Image size 250×250. Bone marrow smear:
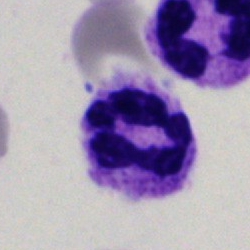 Morphological class: segmented neutrophil.